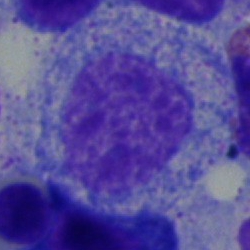 Cell type — promyelocyte.